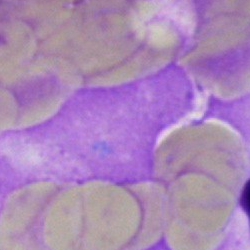

Morphology — artifact.